Bone marrow smear — 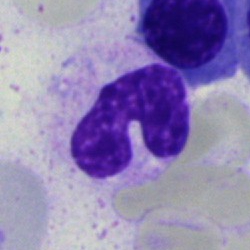 The cell shown is a band neutrophil.